Bone marrow aspirate smear · cropped around one cell · May-Grünwald-Giemsa/Pappenheim stain — 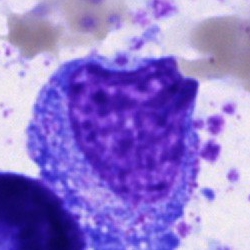
Morphology — promyelocyte.